Pappenheim-stained · 250×250 · bone marrow smear.
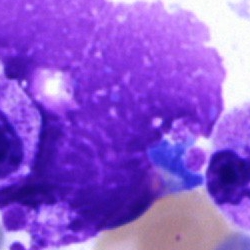

The cell is artefact.